40× oil immersion; bone marrow aspirate smear
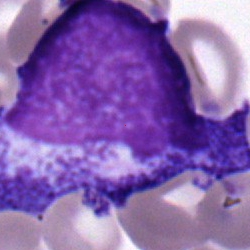 Classification — promyelocyte.